May-Grünwald-Giemsa stain. Bone marrow aspirate smear.
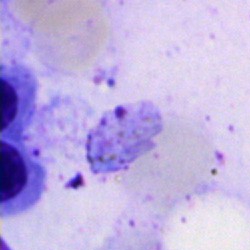Cell type — artefact.